Bone marrow smear · single-cell crop · 250×250
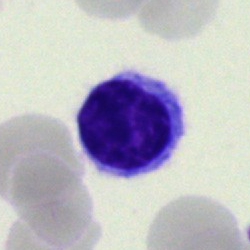

Q: What type of cell is this?
A: A lymphocyte.